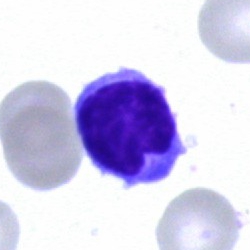 Q: What cell is this?
A: It is a lymphocyte.